Bone marrow smear: 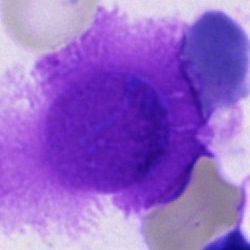
Specimen: bone marrow aspirate smear.
Cell: artifact.